Bone marrow smear: 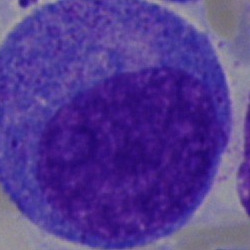 The cell shown is a progranulocyte.